Bone marrow aspirate smear; 250×250 px:
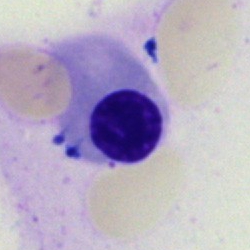

Q: Which cell type is shown here?
A: Normoblast.